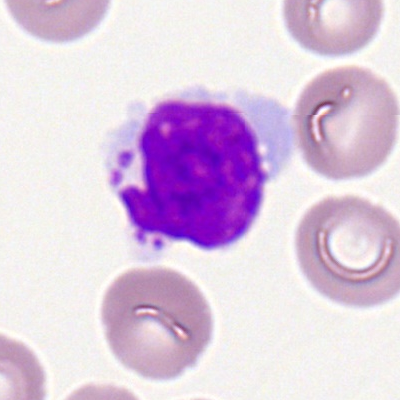

Single-cell crop from a peripheral blood smear: typical lymphocyte.